Bone marrow aspirate smear.
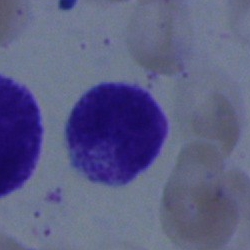
Q: Which cell type is shown here?
A: It is a metamyelocyte.